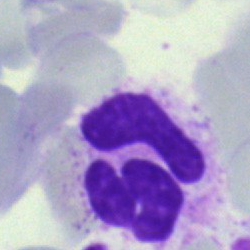 Q: Identify the cell.
A: A neutrophil (segmented).